Single-cell crop · May-Grünwald-Giemsa stain · bone marrow aspirate smear: 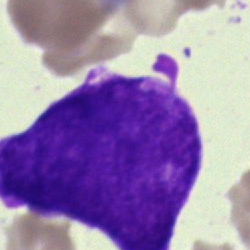

Specimen: bone marrow aspirate smear.
Classification: blast cell.